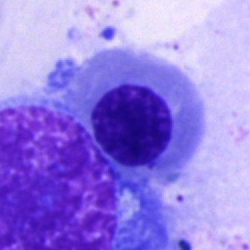Showing a nucleated red blood cell.